Bone marrow aspirate smear.
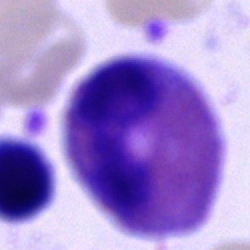 Specimen: bone marrow aspirate smear.
Classification: eosinophil.
Lineage: myeloid.